Bone marrow aspirate smear: 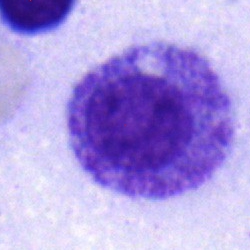

Q: What is the morphological classification of this cell?
A: A myelocyte.